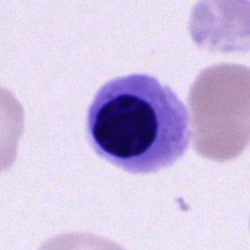

Single-cell crop from a bone marrow smear: nucleated red cell.